Bone marrow aspirate smear.
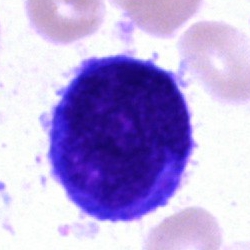{"cell_type": "blast cell"}